Peripheral blood smear: 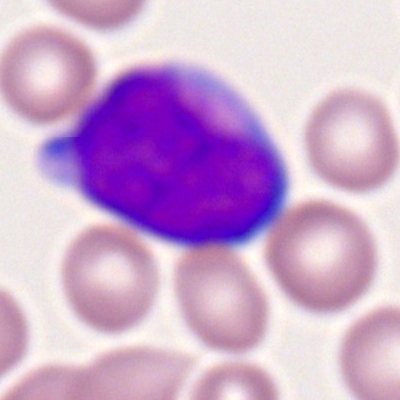 Showing a myeloblast.